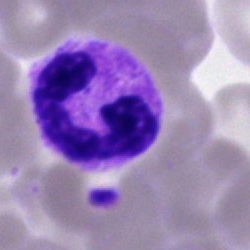 A segmented neutrophil.